Bone marrow smear. Field centered on one cell:
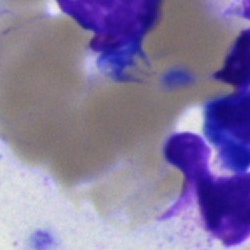

Cell type: artefact.